Bone marrow smear. 40× objective, oil immersion: 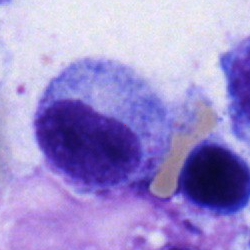

{"cell_type": "myelocyte"}